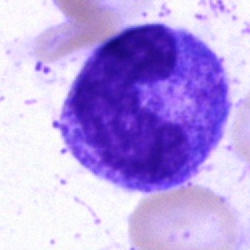 Specimen: bone marrow smear.
Cell: band neutrophil.